Brightfield, 40× oil-immersion objective; 250×250 px; bone marrow aspirate smear:
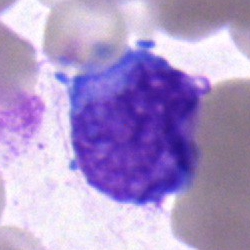Cell type = blast.